Bone marrow smear: 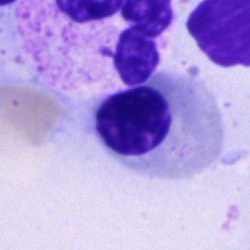
Morphological class = nucleated red blood cell.